Peripheral blood smear · cropped around one cell:
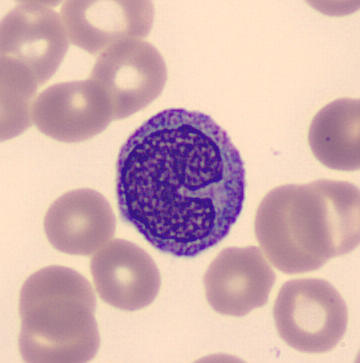
Cell type = monocyte.